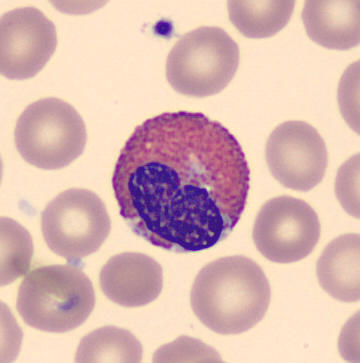
Q: What cell is this?
A: Eosinophil.